Cell of interest centered in the field · bone marrow aspirate smear — 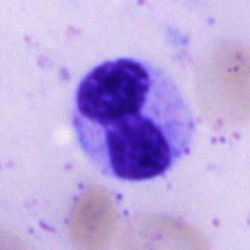 Showing a stab cell.